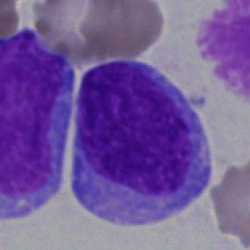
{"cell_type": "blast"}